May-Grünwald-Giemsa/Pappenheim stain; brightfield microscopy, 40× oil immersion; bone marrow aspirate smear
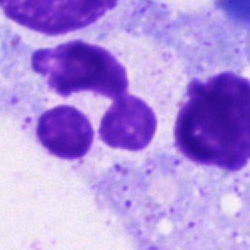

Cell at the center identified as a polymorphonuclear neutrophil.